Bone marrow smear.
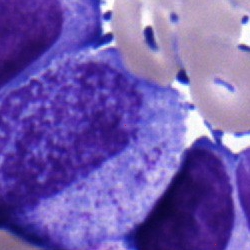
A progranulocyte.